Bone marrow aspirate smear: 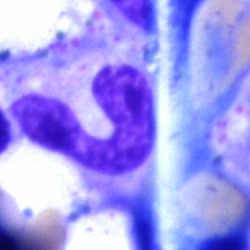
Cell at the center identified as a neutrophil (band).